250×250 px · bone marrow smear: 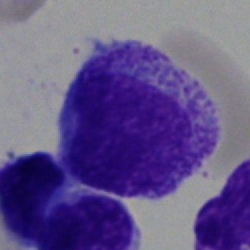 Cell at the center identified as a myelocyte.